Bone marrow aspirate smear: 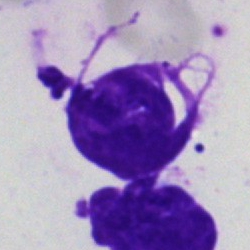

Q: What is shown here?
A: An artifact.